Bone marrow aspirate smear
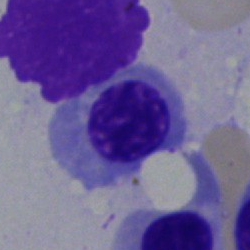 {"cell_type": "erythroblast", "lineage": "erythroid"}